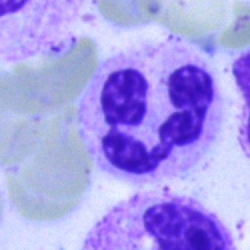Q: What is shown here?
A: Polymorphonuclear neutrophil.